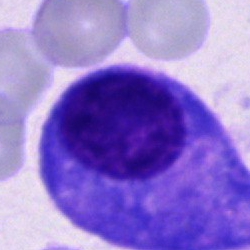
Q: What type of cell is this?
A: An other cell type.